Bone marrow aspirate smear — 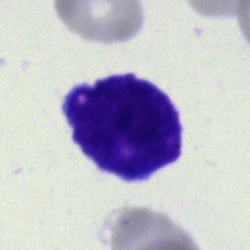 The cell shown is a blast.